Bone marrow aspirate smear. 250 by 250 pixels.
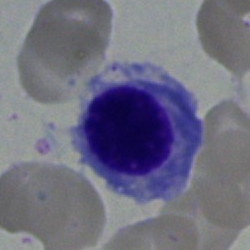 This is a nucleated red blood cell.